40× objective, oil immersion; bone marrow aspirate smear.
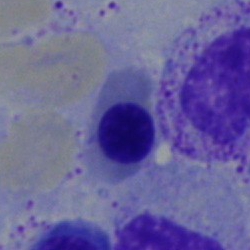

Impression — normoblast.